Bone marrow smear; brightfield microscopy, 40× oil immersion.
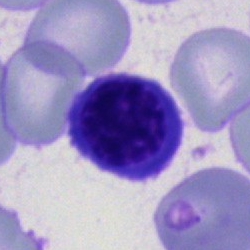Morphology → normoblast.